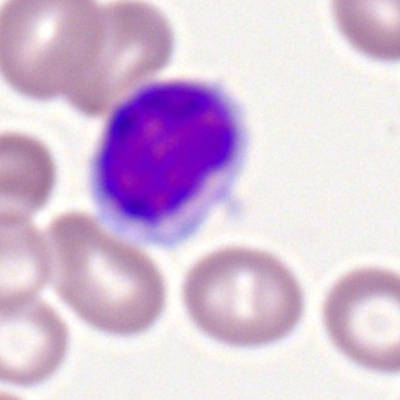
Impression → typical lymphocyte.